Bone marrow aspirate smear; Pappenheim-stained:
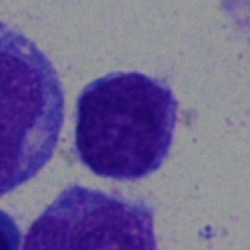

{"cell_type": "lymphocyte", "lineage": "lymphoid"}